250×250 px; bone marrow smear; cell of interest centered in the field: 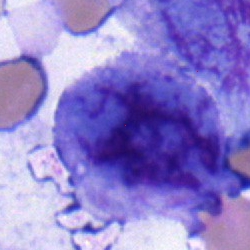 {"cell_type": "blast cell"}